Brightfield, 40× oil-immersion objective · bone marrow aspirate smear.
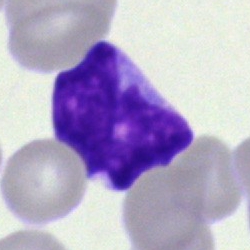
Showing a blast.